Bone marrow aspirate smear — 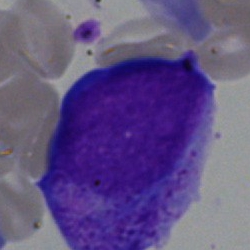 Specimen: bone marrow aspirate smear.
Morphological class: promyelocyte.